Bone marrow aspirate smear
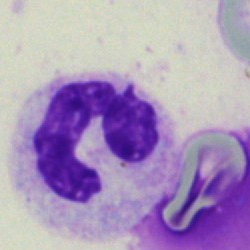

This is a neutrophil (segmented).